Bone marrow smear. 40× objective, oil immersion — 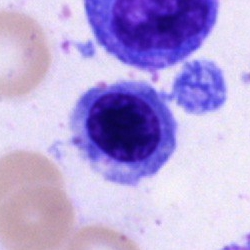

The cell is nucleated red cell.